Bone marrow aspirate smear — 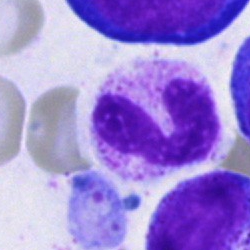
Morphology consistent with a segmented neutrophil.